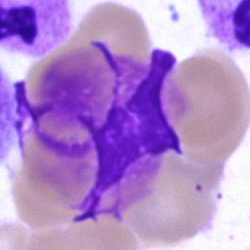

Morphology consistent with an artifact.